Pappenheim-stained. Bone marrow aspirate smear. 40× oil immersion.
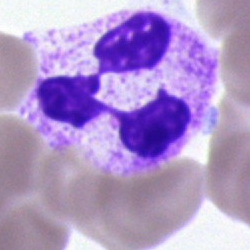 Q: Identify the cell.
A: It is a polymorphonuclear neutrophil.